Bone marrow smear · 40× oil immersion · single-cell crop.
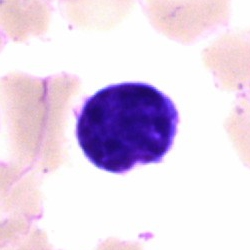
Q: What type of cell is this?
A: Lymphocyte.